Brightfield microscopy, 40× oil immersion; bone marrow aspirate smear:
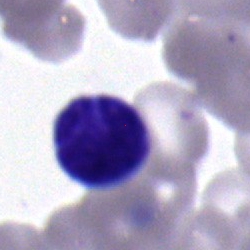Classification — lymphocyte.